Bone marrow smear: 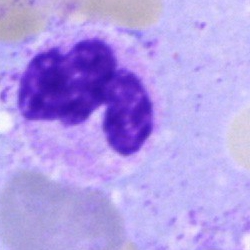Cell at the center identified as a segmented neutrophil.